Bone marrow smear; cell of interest centered in the field.
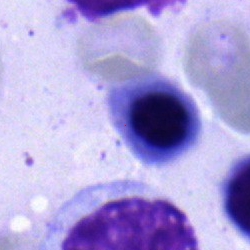
Cell type = nucleated red blood cell.